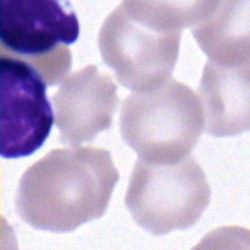 Morphology consistent with a lymphocyte.